Bone marrow aspirate smear.
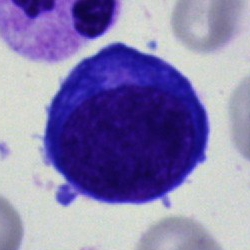
{"cell_type": "normoblast", "lineage": "erythroid"}